May-Grünwald-Giemsa stain · bone marrow smear · 250×250 — 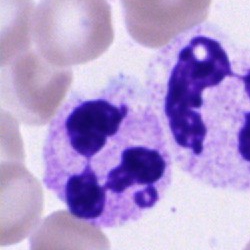 The classification is segmented neutrophil.